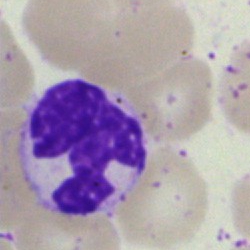 Polymorphonuclear neutrophil.